May-Grünwald-Giemsa stain; field centered on one cell; bone marrow smear.
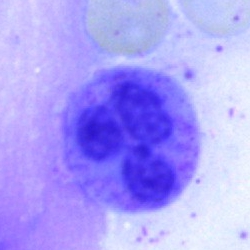
Specimen: bone marrow smear.
Cell type: segmented neutrophil.